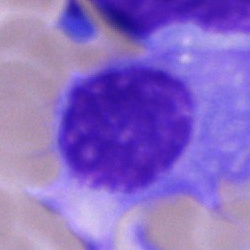

A plasma cell.